Bone marrow smear: 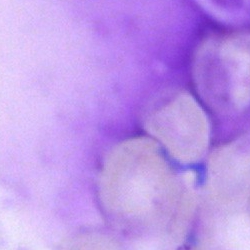Cell type — artifact.